Peripheral blood film.
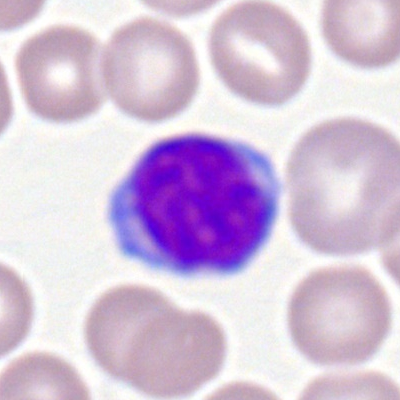
The cell is typical lymphocyte.